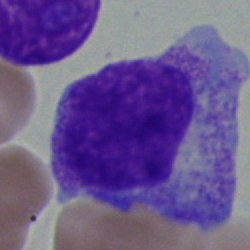

A myelocyte on a bone marrow smear.